Bone marrow aspirate smear
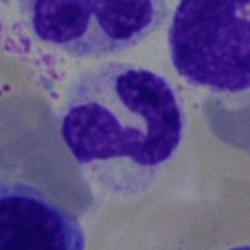 Segmented neutrophil.